Bone marrow aspirate smear · single-cell crop: 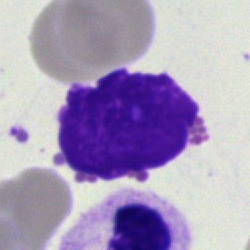

This is an artefact.